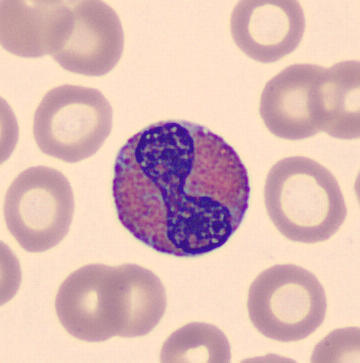

Peripheral blood smear. The cell shown is an eosinophilic granulocyte.